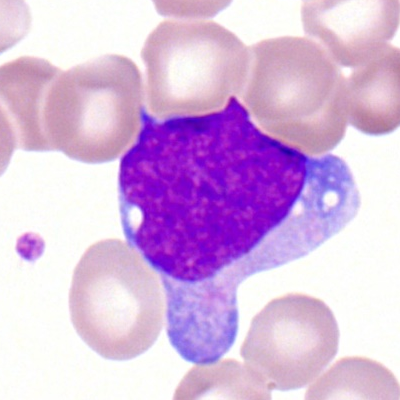 A myeloblast on a peripheral blood smear.